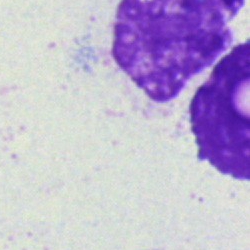 Classification = artifact.